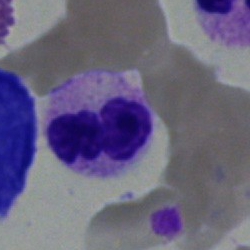 Bone marrow aspirate smear, cell at the center — neutrophil (segmented).